Peripheral blood smear · image size 400×400 · Romanowsky-type stain.
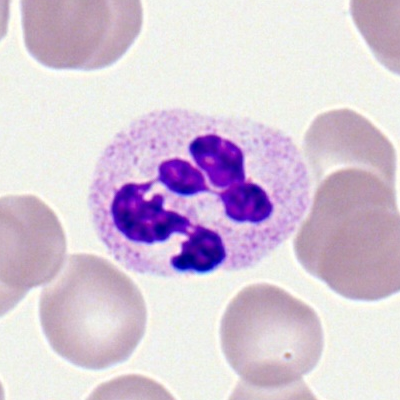

Impression → polymorphonuclear neutrophil.